M8 digital microscope (Precipoint), 100× oil immersion; field centered on one cell; peripheral blood smear.
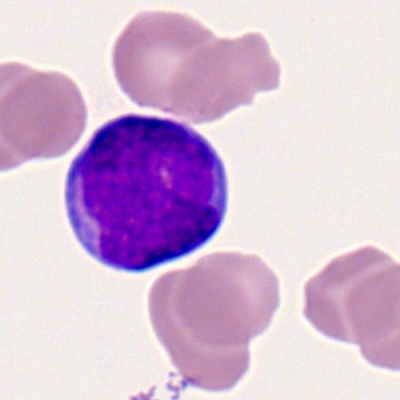
Q: What is the morphological classification of this cell?
A: A myeloblast.